250×250 · bone marrow aspirate smear:
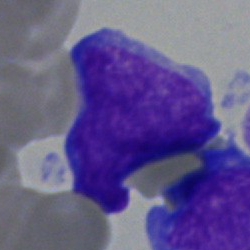

Specimen: bone marrow aspirate smear.
Morphological class: blast cell.